MGG-stained · bone marrow aspirate smear:
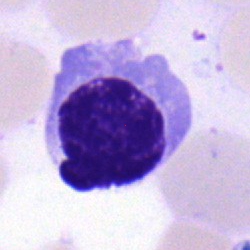 Showing a nucleated red blood cell.